Bone marrow aspirate smear; single-cell crop; May-Grünwald-Giemsa/Pappenheim stain: 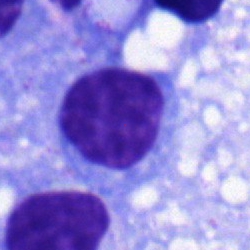

Specimen: bone marrow aspirate smear.
Cell: plasmacyte.
Lineage: lymphoid.